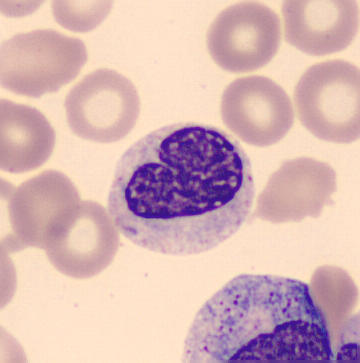
Q: What is shown here?
A: It is a metamyelocyte.